MGG-stained; bone marrow aspirate smear:
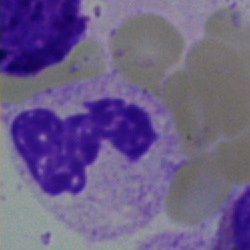
Morphological class = neutrophil (segmented).